Bone marrow aspirate smear.
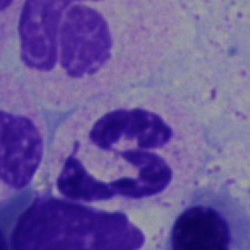
The cell shown is a polymorphonuclear neutrophil.